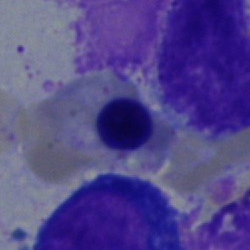Bone marrow aspirate smear, cell at the center — normoblast.